Bone marrow aspirate smear
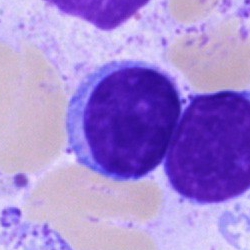 Showing a lymphocyte.